Bone marrow aspirate smear:
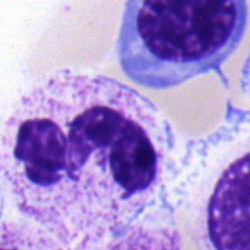

Q: What type of cell is this?
A: Polymorphonuclear neutrophil.